Bone marrow smear:
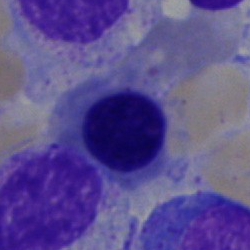
Q: What is the morphological classification of this cell?
A: It is a normoblast.